Peripheral blood film
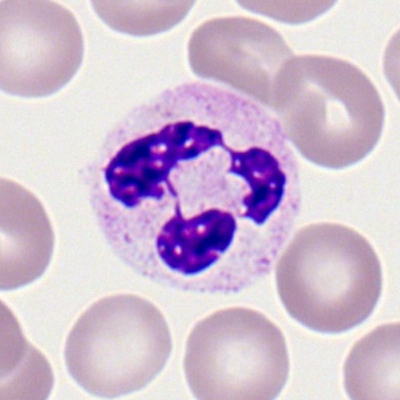
Showing a polymorphonuclear neutrophil.